Bone marrow aspirate smear: 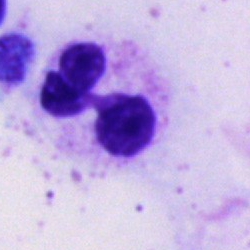Morphology → neutrophil (segmented).